Bone marrow aspirate smear — 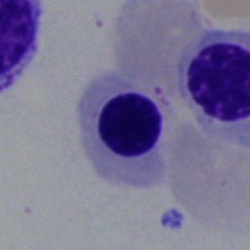

Cell type = normoblast.